Brightfield microscopy, 40× oil immersion; bone marrow smear
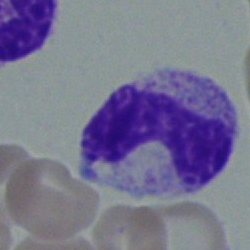
Q: What is the morphological classification of this cell?
A: Band-form neutrophil.